Bone marrow aspirate smear. 40× oil immersion.
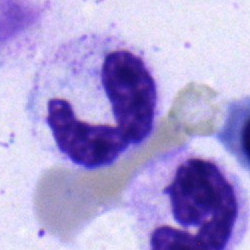

Cell = neutrophil (segmented).